Bone marrow aspirate smear — 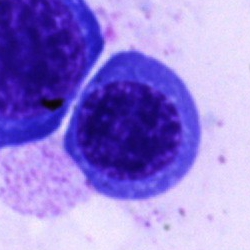

A nucleated red cell.